Cropped around one cell · bone marrow aspirate smear: 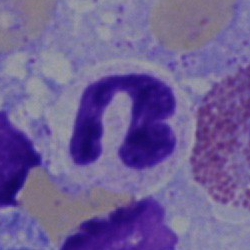

{"cell_type": "segmented neutrophil"}